Bone marrow smear: 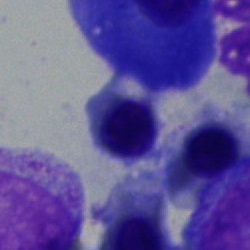This is an erythroblast.